Bone marrow smear: 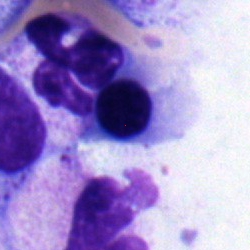
{"cell_type": "nucleated red cell", "lineage": "erythroid"}